Peripheral blood smear: 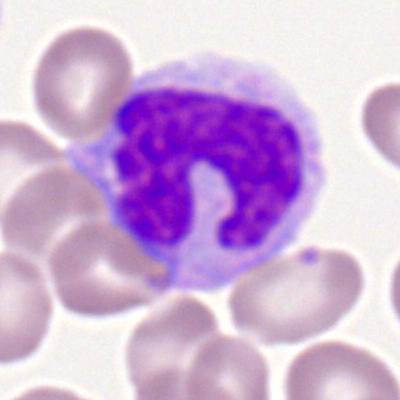 Cell at the center identified as a monocyte.